Bone marrow smear: 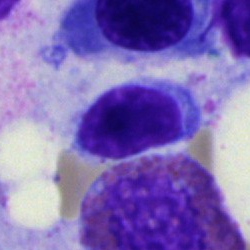 {"cell_type": "lymphocyte", "lineage": "lymphoid"}